40× oil immersion. Bone marrow aspirate smear: 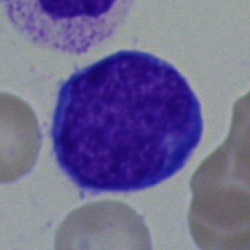 Q: What type of cell is this?
A: Blast.